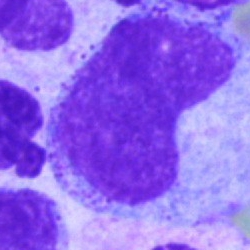

The cell is metamyelocyte.